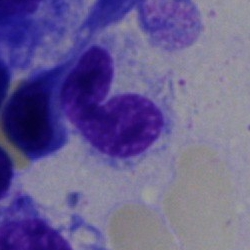Morphology → neutrophil (segmented).